40× objective, oil immersion · May-Grünwald-Giemsa stain · bone marrow smear — 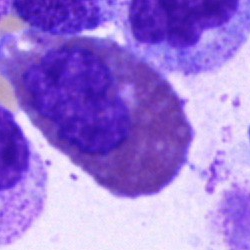

Q: Identify the cell.
A: An eosinophilic granulocyte.